Bone marrow aspirate smear; cell of interest centered in the field — 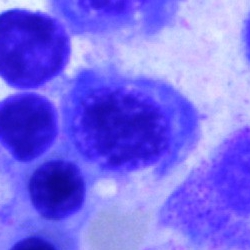

This is a nucleated red cell.